Bone marrow smear
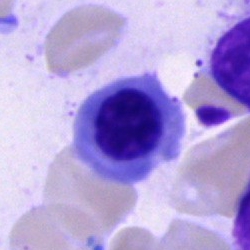

Morphology consistent with a nucleated red blood cell.